Bone marrow aspirate smear
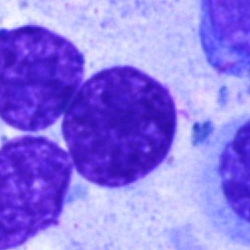
Q: What is shown here?
A: This is an artifact.